Bone marrow aspirate smear:
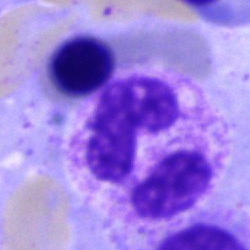

Specimen: bone marrow aspirate smear.
Classification: neutrophil (segmented).